Bone marrow aspirate smear.
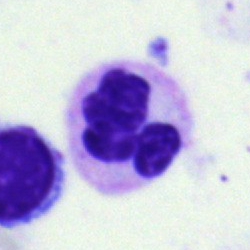

Q: What is the morphological classification of this cell?
A: Neutrophil (segmented).